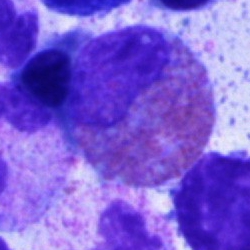 Q: What is shown here?
A: An eosinophilic granulocyte.